Single-cell crop · bone marrow smear:
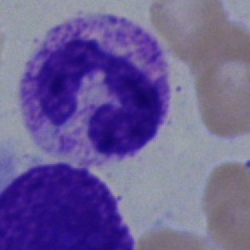
Cell = neutrophil (segmented).